Bone marrow smear.
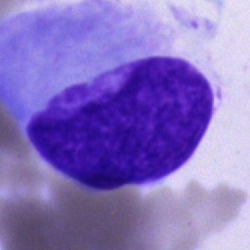 Showing an artefact.